May-Grünwald-Giemsa stain; bone marrow aspirate smear; brightfield, 40× oil-immersion objective:
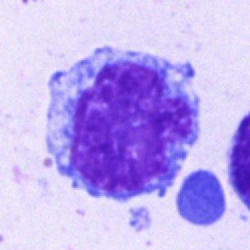 Q: What is shown here?
A: This is a monocyte.